Bone marrow aspirate smear · Pappenheim-stained: 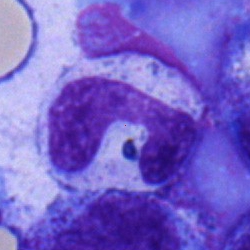 A neutrophil (band).